250×250 px. Bone marrow smear
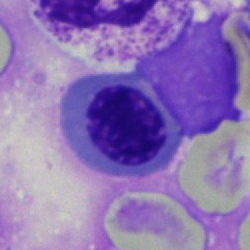
Cell type — erythroblast.